MGG-stained. Bone marrow smear — 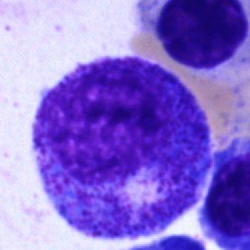
The cell shown is a promyelocyte.